Bone marrow aspirate smear. 250×250 — 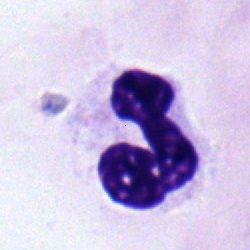 Specimen: bone marrow smear.
Cell: segmented neutrophil.
Lineage: myeloid.